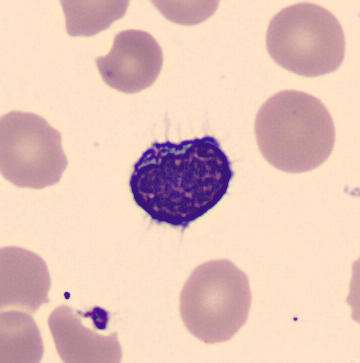

Peripheral blood film. Lymphocyte.